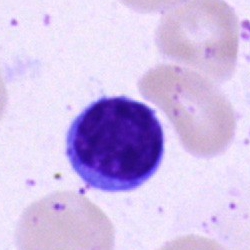 Q: What is shown here?
A: A lymphocyte.